Bone marrow smear
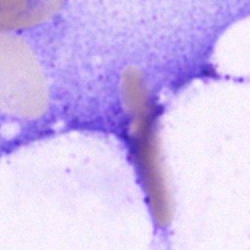 The classification is artefact.